Bone marrow smear
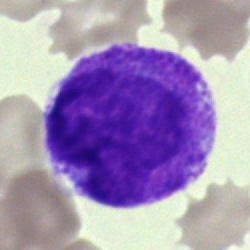Impression — blast.